Brightfield microscopy, 40× oil immersion. Bone marrow smear — 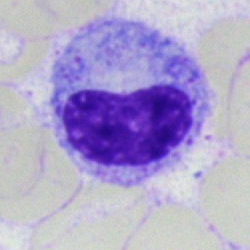
Showing a metamyelocyte.